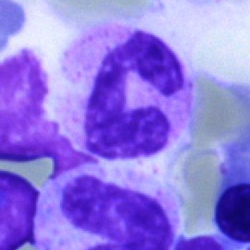Specimen: bone marrow aspirate smear.
Cell type: polymorphonuclear neutrophil.
Lineage: myeloid.